Bone marrow aspirate smear.
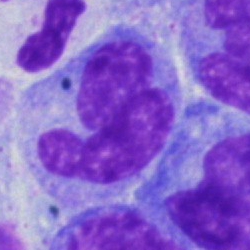Morphological class = monocyte.